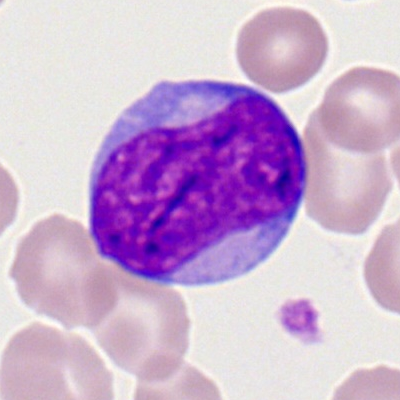 Classification: myeloblast.